Bone marrow aspirate smear — 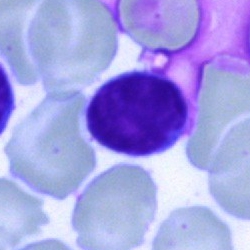

{"cell_type": "lymphocyte", "lineage": "lymphoid"}